Bone marrow smear
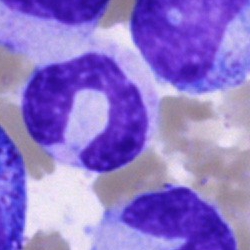
Showing a band-form neutrophil.